Bone marrow smear: 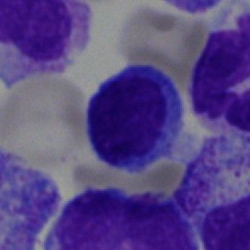
Q: Identify the cell.
A: Lymphocyte.